40× oil immersion. Bone marrow aspirate smear. Single-cell crop:
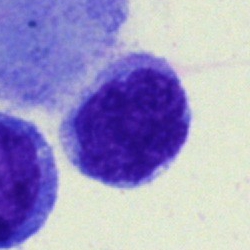

Cell at the center identified as a monocyte.